Peripheral blood film:
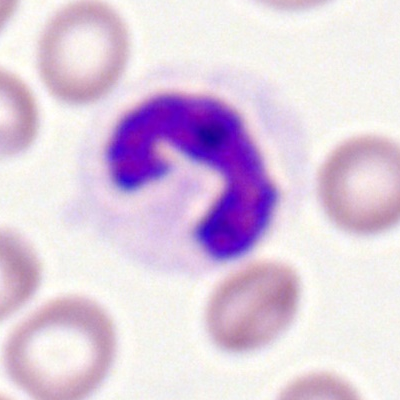

Q: Identify the cell.
A: A polymorphonuclear neutrophil.